Bone marrow smear
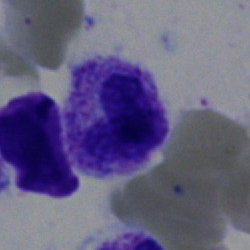
Impression → stab cell.